May-Grünwald-Giemsa stain. Bone marrow smear
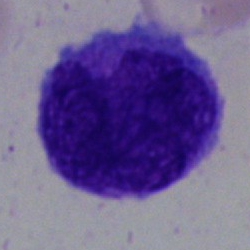

Q: What cell is this?
A: Blast.